Field centered on one cell. Bone marrow smear.
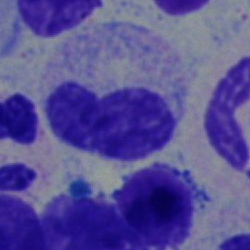

The cell type is metamyelocyte.